Bone marrow smear.
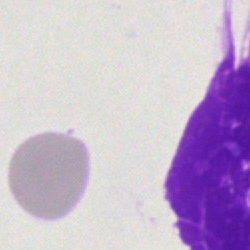 Q: What is shown here?
A: Artifact.